MGG-stained; bone marrow aspirate smear
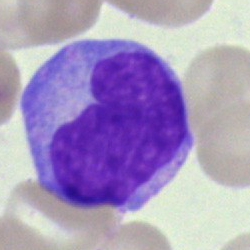 The classification is monocyte.